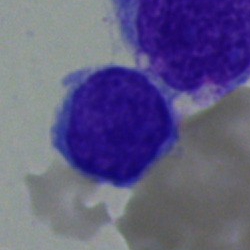

Specimen: bone marrow smear.
Morphological class: lymphocyte.